Brightfield, 40× oil-immersion objective; bone marrow aspirate smear; cropped around one cell.
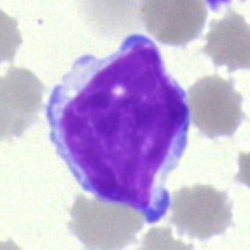Cell — lymphocyte.